Bone marrow aspirate smear · 40× oil immersion · 250×250.
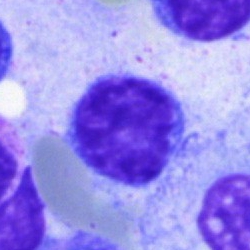

Lymphocyte.